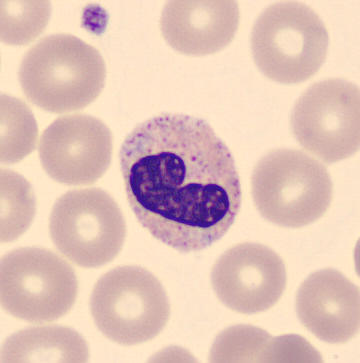Showing a neutrophil (band).

May-Grünwald-Giemsa-stained. Peripheral blood smear.